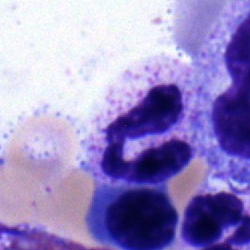

A polymorphonuclear neutrophil.